Bone marrow smear · cropped around one cell · May-Grünwald-Giemsa stain: 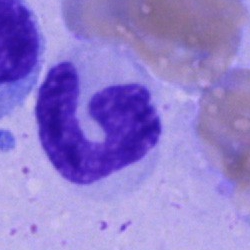 Cell at the center identified as a neutrophil (band).